Cropped around one cell. Peripheral blood smear.
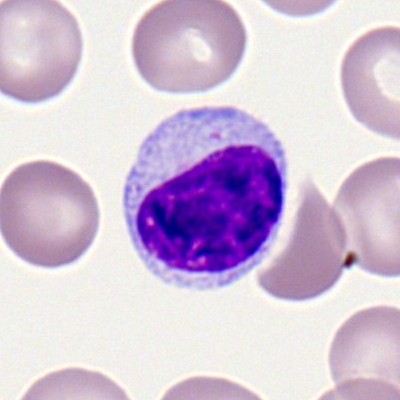Q: What cell is this?
A: A typical lymphocyte.